Bone marrow aspirate smear: 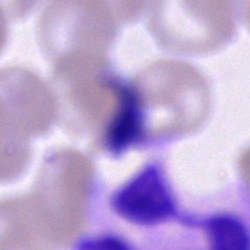

The cell shown is a polymorphonuclear neutrophil.